Bone marrow smear · 250×250
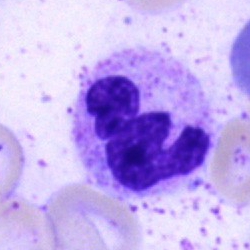

Morphology — polymorphonuclear neutrophil.